Bone marrow aspirate smear; 40× oil immersion
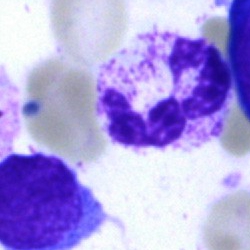
Specimen: bone marrow smear.
Morphological class: segmented neutrophil.